Bone marrow aspirate smear.
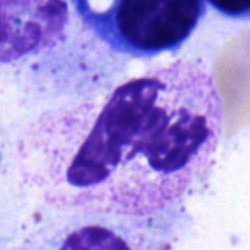Q: What cell is this?
A: This is a segmented neutrophil.